Bone marrow aspirate smear — 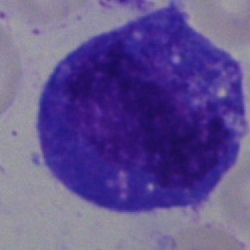 Blast cell.